Field centered on one cell; May-Grünwald-Giemsa/Pappenheim stain; bone marrow smear — 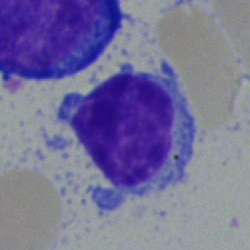{"cell_type": "lymphocyte", "lineage": "lymphoid"}